250 by 250 pixels · bone marrow aspirate smear.
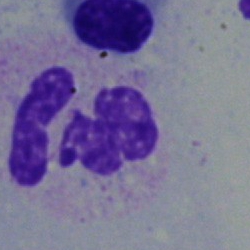
Morphology → neutrophil (segmented).